Bone marrow smear. 250 by 250 pixels. Pappenheim-stained.
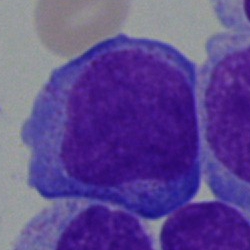 Morphology consistent with a blast cell.